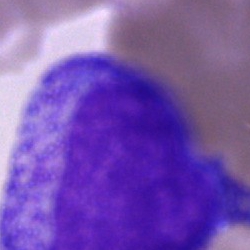 {"cell_type": "progranulocyte"}